Field centered on one cell · bone marrow smear.
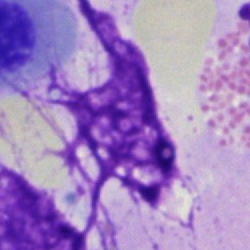 Artefact.